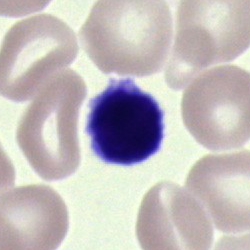Impression — lymphocyte.